Bone marrow smear:
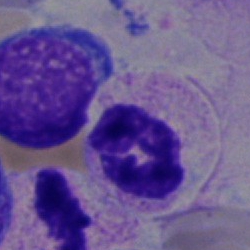

The cell shown is a neutrophil (segmented).